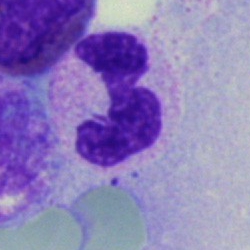 Impression — neutrophil (segmented).